Bone marrow aspirate smear: 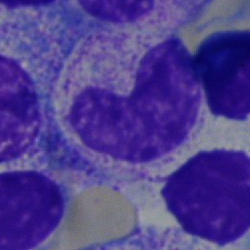 Impression — stab cell.